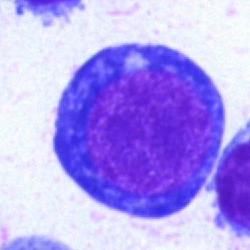 Specimen: bone marrow smear.
Cell type: nucleated red cell.